Field centered on one cell. Bone marrow smear: 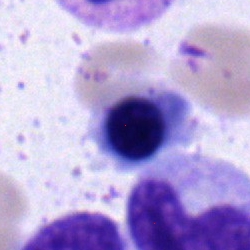
Impression — nucleated red blood cell.